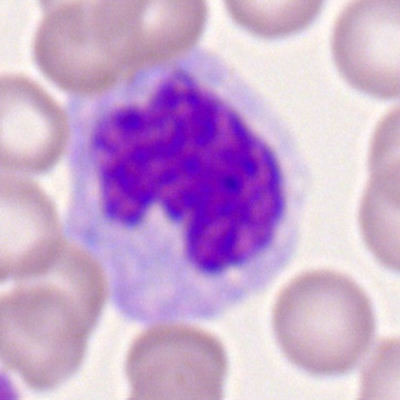 Q: What cell is this?
A: A monocyte.